Bone marrow smear · May-Grünwald-Giemsa stain — 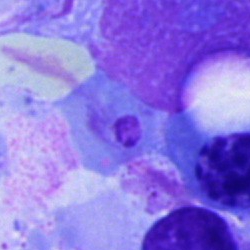Showing an artifact.